Peripheral blood film: 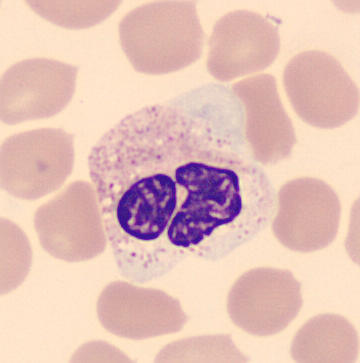 Impression — segmented neutrophil.